Bone marrow smear — 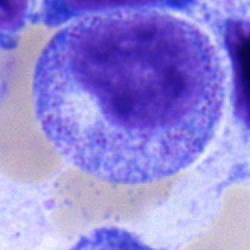

Q: Which cell type is shown here?
A: A progranulocyte.